Bone marrow smear — 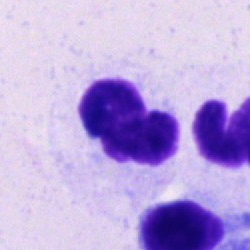 The classification is segmented neutrophil.